May-Grünwald-Giemsa/Pappenheim stain; bone marrow smear; 40× objective, oil immersion:
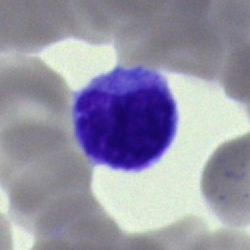This is an unidentifiable cell.